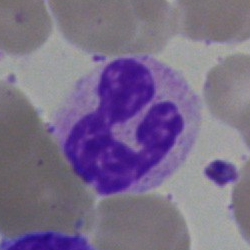
The morphological class is neutrophil (segmented).